Bone marrow smear — 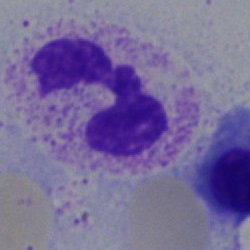

Specimen: bone marrow aspirate smear.
Cell type: segmented neutrophil.
Lineage: myeloid.